Bone marrow aspirate smear.
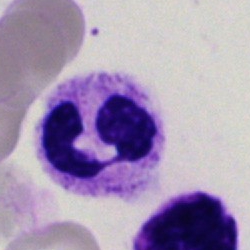

Morphology — segmented neutrophil.